Single-cell crop. Bone marrow smear — 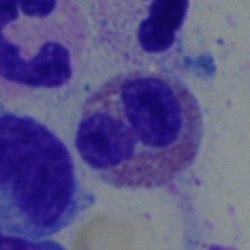 Cell at the center identified as an eosinophil.